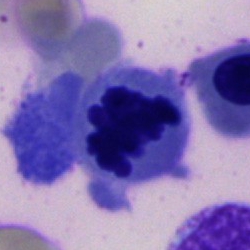

Impression → artifact.